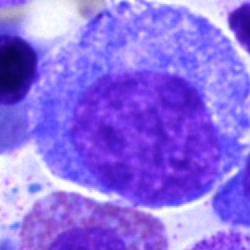

Specimen: bone marrow aspirate smear.
Cell: progranulocyte.